Bone marrow smear:
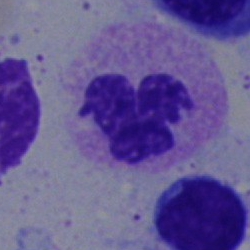

Classification = polymorphonuclear neutrophil.